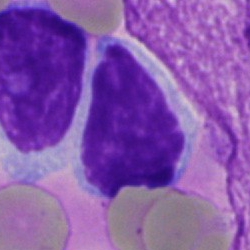
Cell type = lymphocyte.